May-Grünwald-Giemsa/Pappenheim stain; bone marrow aspirate smear:
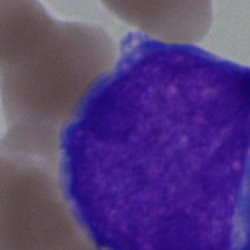

Classification — blast.